Pappenheim-stained · bone marrow smear
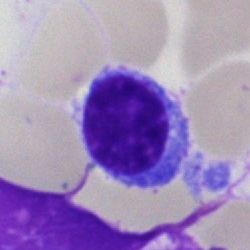Morphology consistent with a lymphocyte.